Single-cell crop · bone marrow smear:
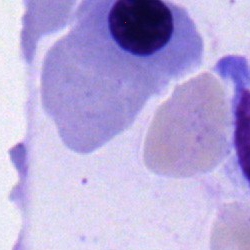 Morphology — nucleated red blood cell.